Bone marrow aspirate smear; single-cell crop
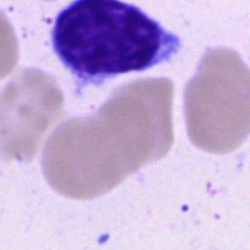

Q: Which cell type is shown here?
A: Lymphocyte.